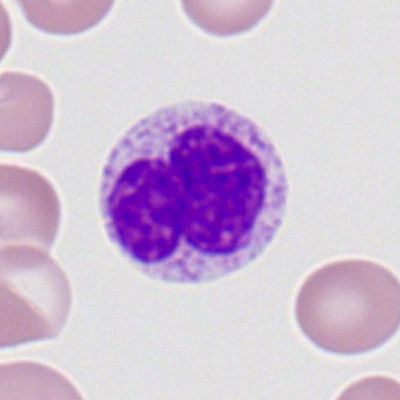The cell shown is a polymorphonuclear neutrophil.